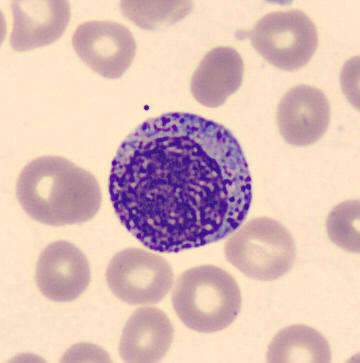 The cell type is promyelocyte.
Preparation: Peripheral blood film.